Bone marrow aspirate smear — 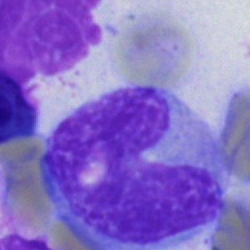 Q: What type of cell is this?
A: It is a stab cell.